Bone marrow aspirate smear
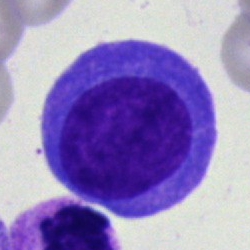Morphology consistent with a plasmacyte.